Bone marrow aspirate smear.
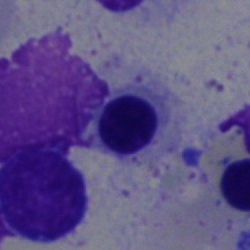Morphology → nucleated red cell.